Bone marrow smear. Cell of interest centered in the field.
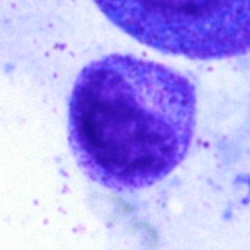
Q: Identify the cell.
A: Metamyelocyte.